Bone marrow smear. Cell of interest centered in the field:
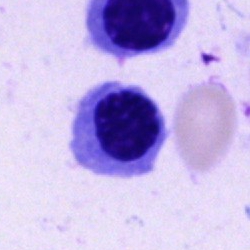 The classification is nucleated red blood cell.